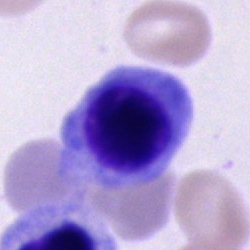
Morphology — nucleated red blood cell.